Bone marrow aspirate smear · cell of interest centered in the field: 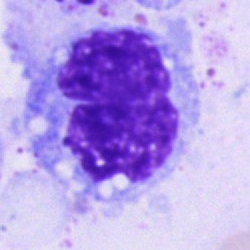

Morphology → monocyte.